Bone marrow smear: 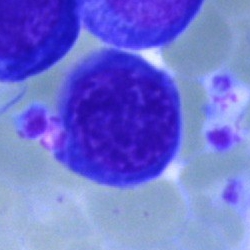
An erythroblast.